Brightfield microscopy, 40× oil immersion. Bone marrow smear.
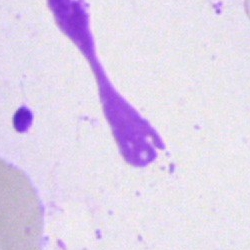

An artifact.